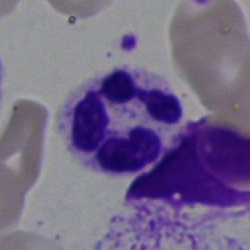 Showing a neutrophil (segmented).